Romanowsky-type stain. Peripheral blood film:
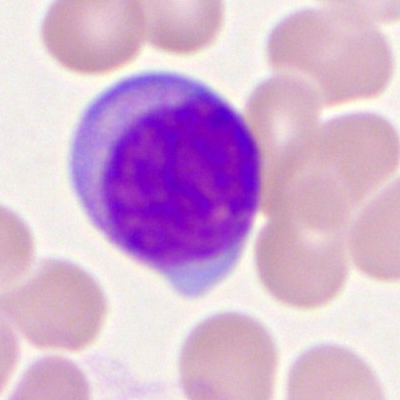Morphological class — myeloblast.